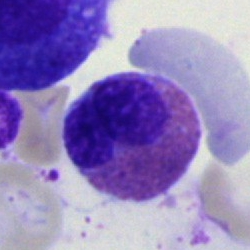 Classification — eosinophil.